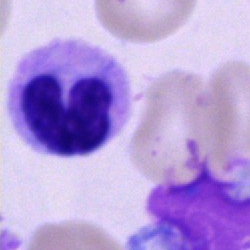

Specimen: bone marrow aspirate smear.
Classification: band neutrophil.
Lineage: myeloid.